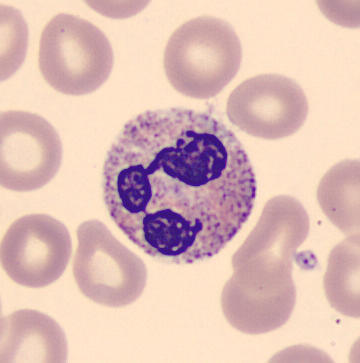 Image: 360×363; imaged on a CellaVision DM96 analyser; peripheral blood film.

Classification — polymorphonuclear neutrophil.